250×250 · bone marrow aspirate smear.
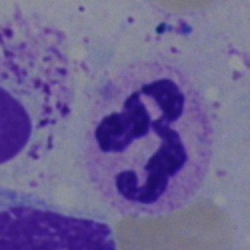

The cell shown is a neutrophil (segmented).